Brightfield, 40× oil-immersion objective. 250×250 px. Bone marrow smear: 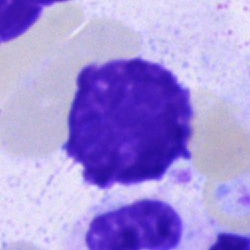Morphological class — artefact.